Bone marrow aspirate smear
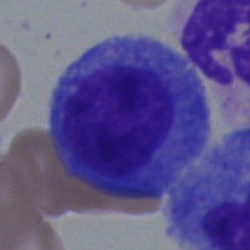
The cell shown is a myelocyte.